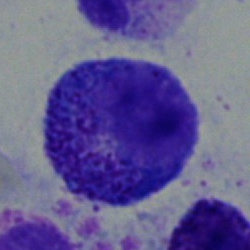 Q: Which cell type is shown here?
A: Progranulocyte.